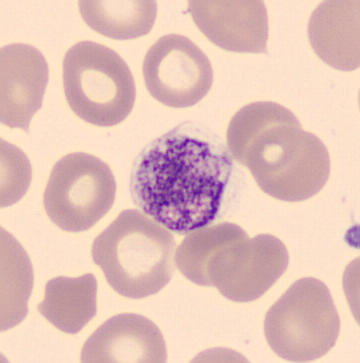

Morphology — platelet. Acquisition: Peripheral blood smear.